Bone marrow smear; 40× objective, oil immersion; cell of interest centered in the field.
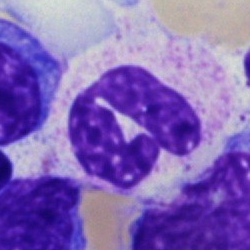

Q: Identify the cell.
A: A polymorphonuclear neutrophil.